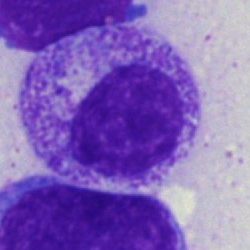 Morphology consistent with a myelocyte.